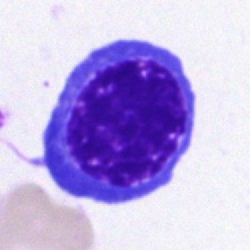
Cell type: nucleated red blood cell.